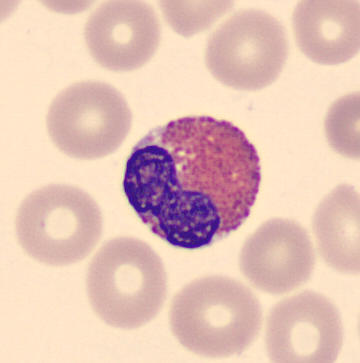
Morphology → eosinophilic granulocyte.
Acquisition: Peripheral blood smear. 360×363 px.